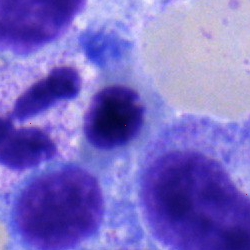Classification — erythroblast.